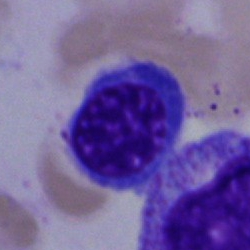

Bone marrow aspirate smear, cell at the center — normoblast.